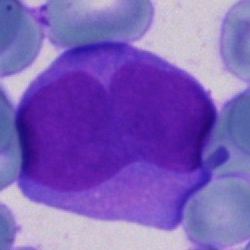

Impression — blast.